Bone marrow aspirate smear
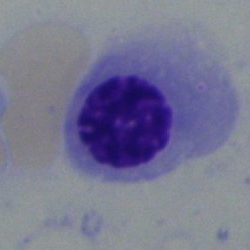Normoblast.